Bone marrow aspirate smear · image size 250×250 · brightfield microscopy, 40× oil immersion
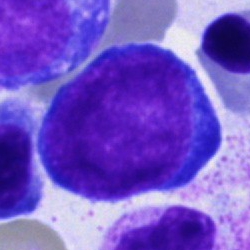

Showing a proerythroblast.